Peripheral blood smear: 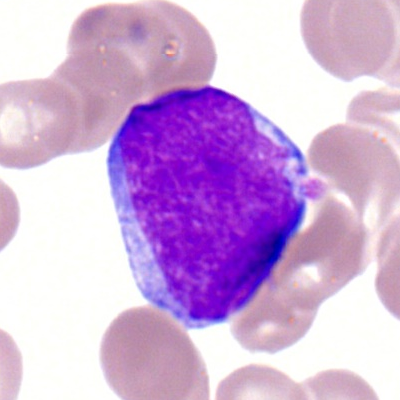Specimen: peripheral blood smear.
Morphological class: myeloid blast.